Field centered on one cell; MGG-stained; bone marrow smear — 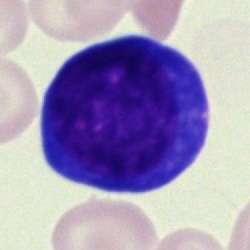

Morphology consistent with a nucleated red blood cell.